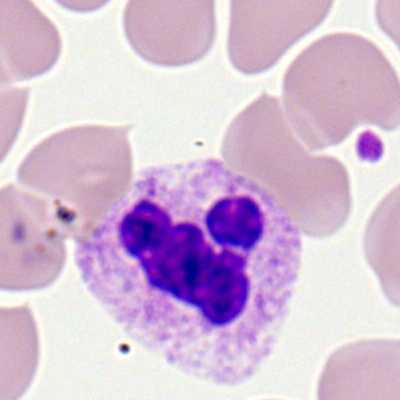Q: Which cell type is shown here?
A: A neutrophil (segmented).